Bone marrow aspirate smear.
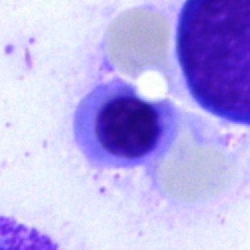Morphology → nucleated red blood cell.